Bone marrow aspirate smear
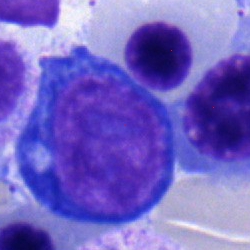 Q: What is shown here?
A: A pronormoblast.